Romanowsky stain; peripheral blood smear
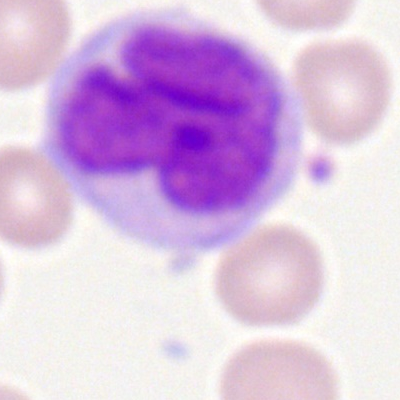 The cell shown is a monocyte.